Bone marrow aspirate smear — 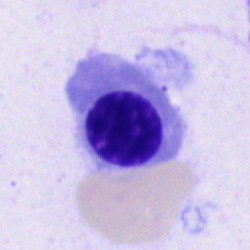
The cell is nucleated red cell.